Bone marrow smear
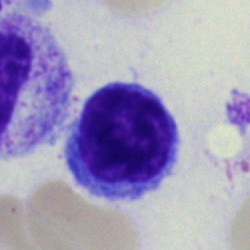 The cell shown is a lymphocyte.